Bone marrow smear · MGG-stained · image size 250×250 — 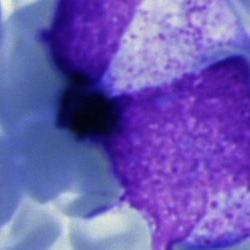

Cell at the center identified as an artifact.